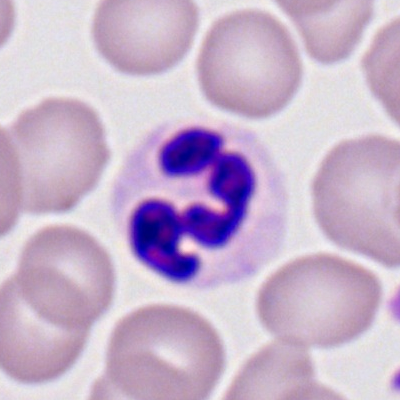

Morphology consistent with a neutrophil (segmented).